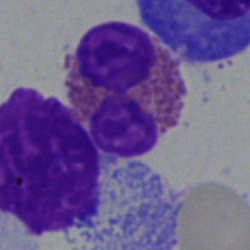
Cell type — eosinophilic granulocyte.